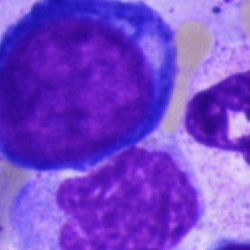

Specimen: bone marrow smear.
Cell type: proerythroblast.